40× oil immersion · bone marrow smear.
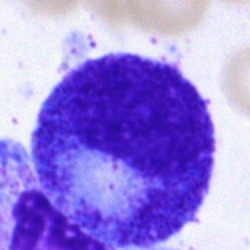
Q: What type of cell is this?
A: This is a progranulocyte.